Peripheral blood film · image size 400×400 · single-cell crop:
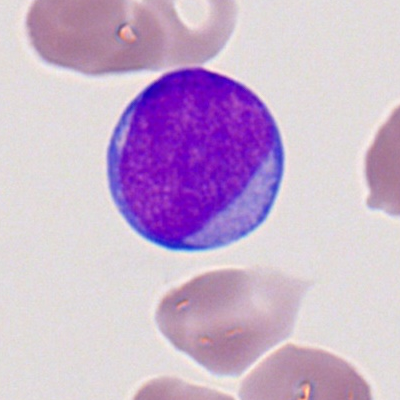

Cell type = myeloid blast.